Bone marrow smear
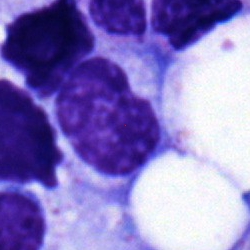This is a metamyelocyte.